Field centered on one cell. Image size 400×400. Peripheral blood film: 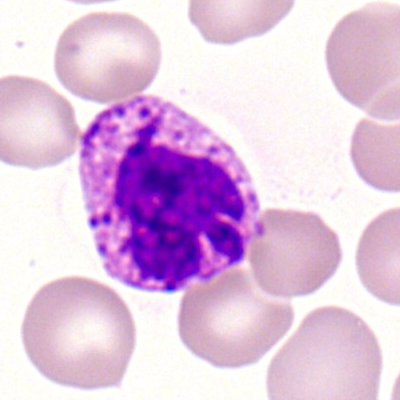
Classification = basophilic granulocyte.